Bone marrow smear · 250 by 250 pixels — 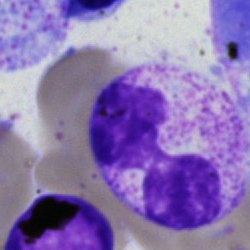

Morphology — polymorphonuclear neutrophil.